Bone marrow smear; MGG-stained; field centered on one cell: 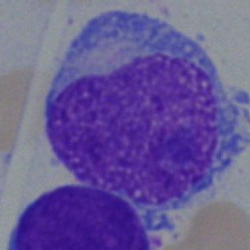
Specimen: bone marrow smear.
Morphological class: blast cell.